Peripheral blood film; Romanowsky-type stain:
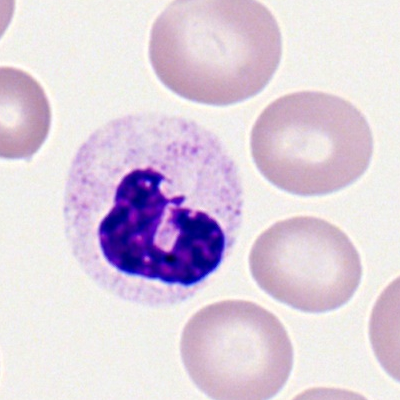 This is a segmented neutrophil.